250×250 px. Brightfield microscopy, 40× oil immersion. Bone marrow smear — 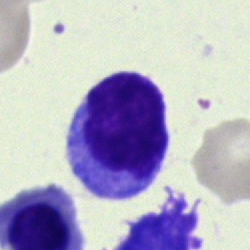

Specimen: bone marrow smear.
Classification: lymphocyte.
Lineage: lymphoid.